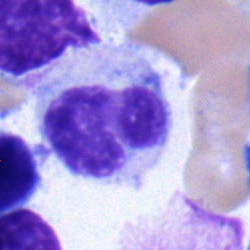

Cell type: neutrophil (band).